May-Grünwald-Giemsa/Pappenheim stain. Bone marrow aspirate smear.
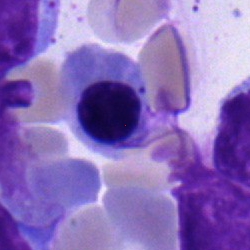Specimen: bone marrow aspirate smear.
Classification: normoblast.